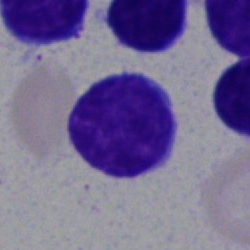

Q: What type of cell is this?
A: Lymphocyte.